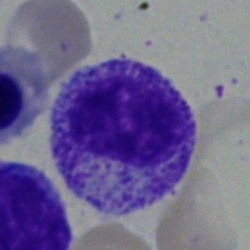Cell type: myelocyte.